Peripheral blood film: 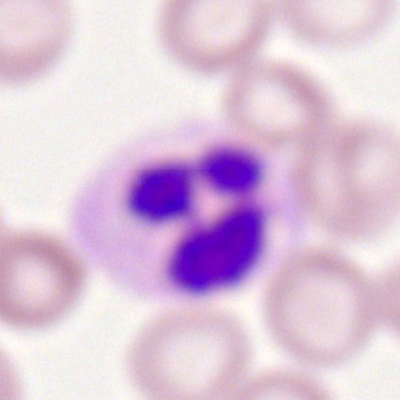
The cell shown is a segmented neutrophil.